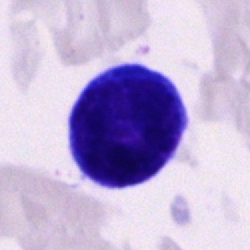
This is an artefact.